May-Grünwald-Giemsa/Pappenheim stain; 250×250; bone marrow aspirate smear.
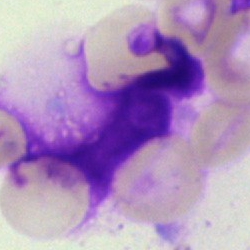

Specimen: bone marrow aspirate smear.
Classification: artifact.